250×250 px. Bone marrow aspirate smear — 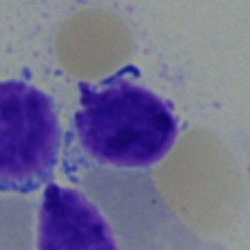

A lymphocyte.